Bone marrow smear; cell of interest centered in the field: 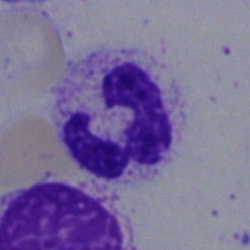Q: What is shown here?
A: Neutrophil (segmented).